Brightfield, 40× oil-immersion objective; 250 by 250 pixels; bone marrow aspirate smear:
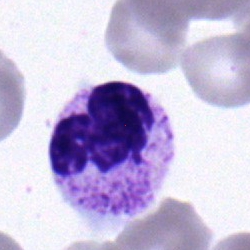 Classification = segmented neutrophil.